Bone marrow smear: 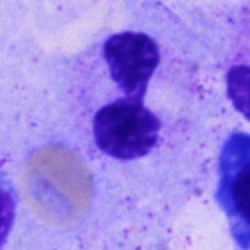
The cell shown is a polymorphonuclear neutrophil.